Bone marrow smear
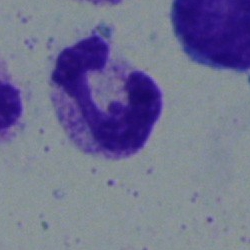
Showing a neutrophil (segmented).